Bone marrow smear. 40× oil immersion:
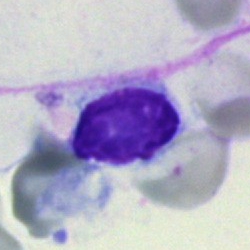

Morphology — artifact.